Bone marrow smear: 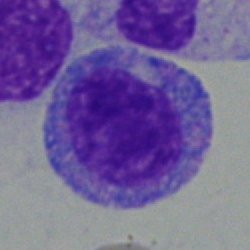
Cell type: myelocyte.